Bone marrow aspirate smear
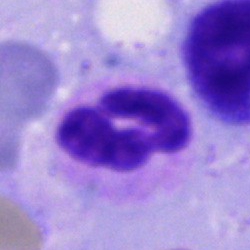

Cell type: polymorphonuclear neutrophil.